Bone marrow smear — 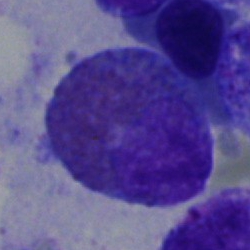 Classification = eosinophil.